Field centered on one cell. 40× oil immersion. Bone marrow aspirate smear: 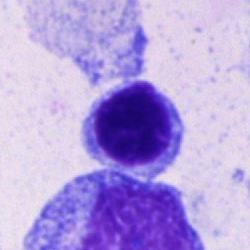

Q: What is the morphological classification of this cell?
A: It is a nucleated red cell.